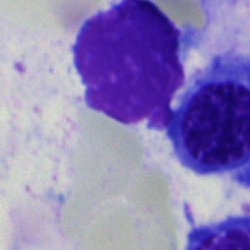
Classification — artifact.